Bone marrow aspirate smear · brightfield, 40× oil-immersion objective
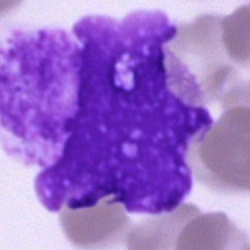 Morphology → artefact.